250×250 px; May-Grünwald-Giemsa stain; bone marrow smear:
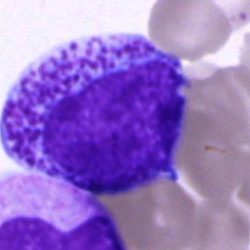
Cell — progranulocyte.